Bone marrow aspirate smear:
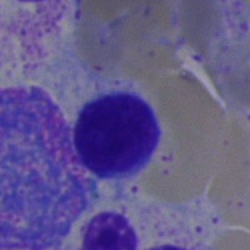The cell shown is a lymphocyte.